Bone marrow smear — 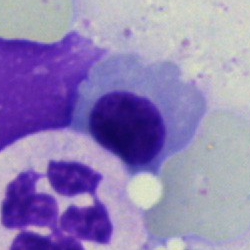

A nucleated red cell.